Bone marrow smear:
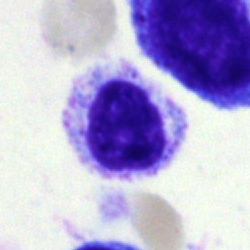Myelocyte.